250×250 px · bone marrow aspirate smear.
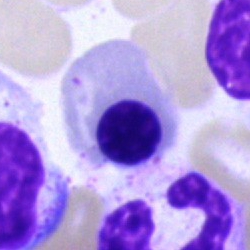 Q: What cell is this?
A: Normoblast.